May-Grünwald-Giemsa stain; bone marrow aspirate smear; cell of interest centered in the field.
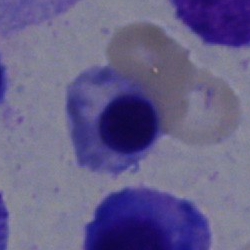Nucleated red cell.